Field centered on one cell · bone marrow aspirate smear — 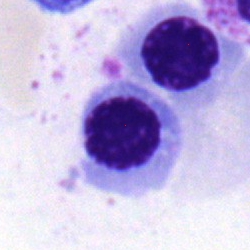 Cell — nucleated red cell.